Peripheral blood smear: 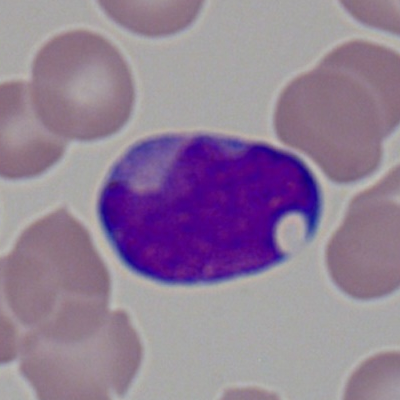Q: What type of cell is this?
A: This is a myeloid blast.